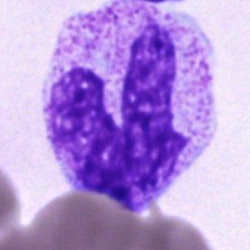

{"cell_type": "stab cell", "lineage": "myeloid"}